Bone marrow aspirate smear:
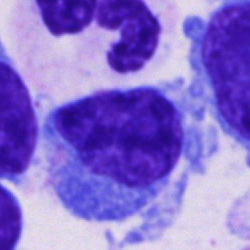
Q: Identify the cell.
A: Plasmacyte.